Single-cell crop; image size 250×250; bone marrow aspirate smear.
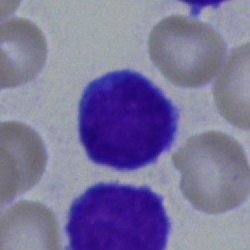 The cell is lymphocyte.